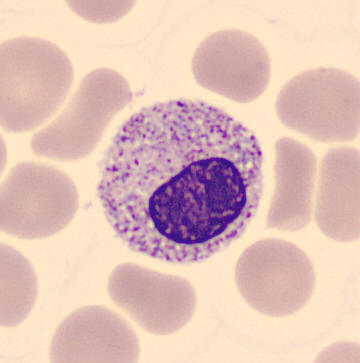
Acquisition: Peripheral blood smear.

The cell shown is a myelocyte.